Bone marrow aspirate smear — 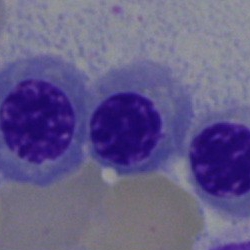Morphology → erythroblast.